May-Grünwald-Giemsa/Pappenheim stain · bone marrow aspirate smear — 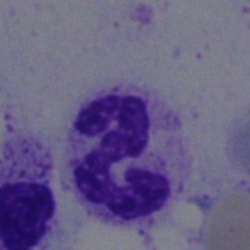
Specimen: bone marrow aspirate smear.
Classification: segmented neutrophil.